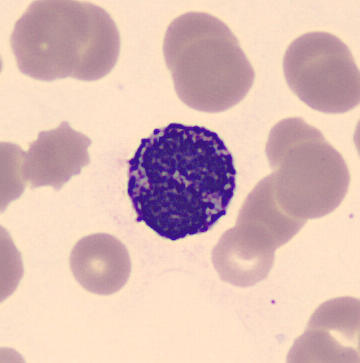
The cell shown is a basophil.